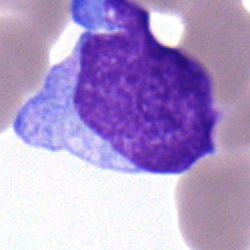
Q: Which cell type is shown here?
A: A blast.